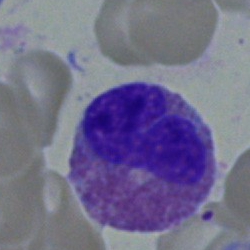

{"cell_type": "basophil", "lineage": "myeloid"}